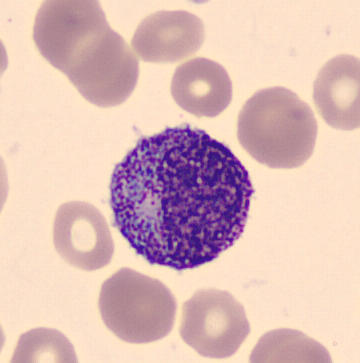Cell at the center identified as a progranulocyte. Image: CellaVision DM96 digital cell image · peripheral blood film.